Bone marrow aspirate smear; MGG-stained; 250 by 250 pixels — 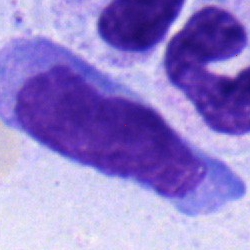

Impression → blast.